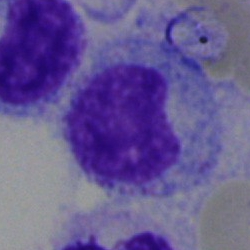
The cell type is unidentifiable cell.